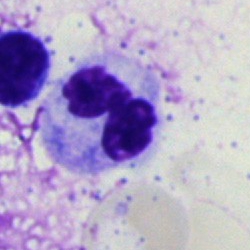

The classification is polymorphonuclear neutrophil.